Bone marrow smear · 250 by 250 pixels · Pappenheim-stained
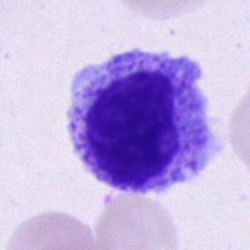
Specimen: bone marrow aspirate smear.
Cell type: myelocyte.
Lineage: myeloid.